Bone marrow smear; cropped around one cell; image size 250×250: 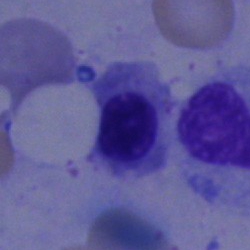 Showing a band-form neutrophil.